250×250 px; bone marrow aspirate smear.
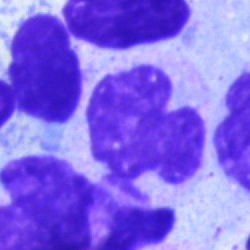 Artefact.